Cell of interest centered in the field. 250×250. Bone marrow aspirate smear — 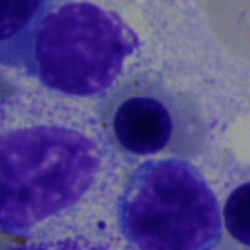 Q: What is shown here?
A: It is a nucleated red cell.